Bone marrow aspirate smear: 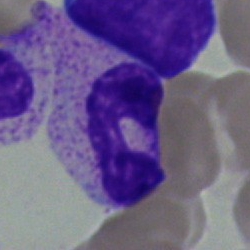
Specimen: bone marrow aspirate smear.
Classification: polymorphonuclear neutrophil.